Bone marrow smear: 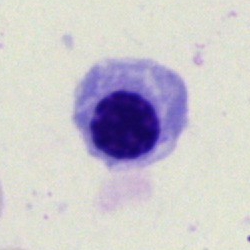

Morphology consistent with a nucleated red blood cell.